Bone marrow smear
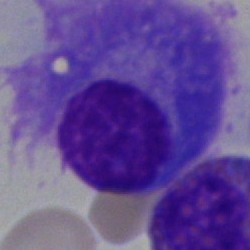{"cell_type": "plasmacyte", "lineage": "lymphoid"}